Bone marrow smear; brightfield, 40× oil-immersion objective.
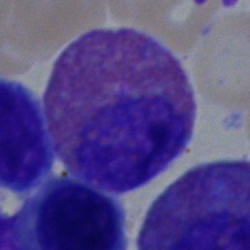 Q: Which cell type is shown here?
A: An eosinophil.